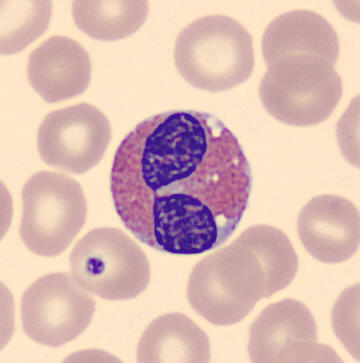

Image: Peripheral blood smear.
Q: Identify the cell.
A: It is an eosinophil.